Bone marrow smear. Field centered on one cell: 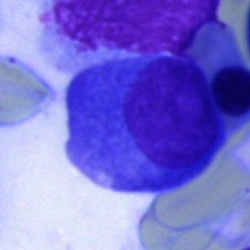 Showing a plasmacyte.